Peripheral blood film:
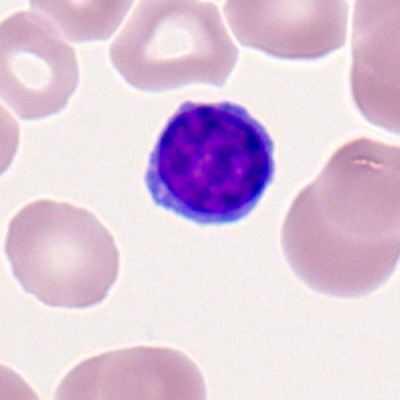 Q: What is shown here?
A: It is a typical lymphocyte.